Bone marrow aspirate smear: 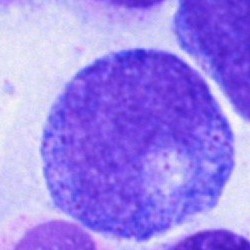
Cell type = promyelocyte.